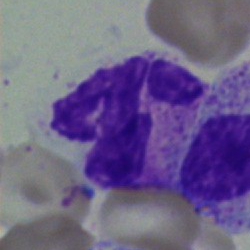The cell is polymorphonuclear neutrophil.